Bone marrow smear.
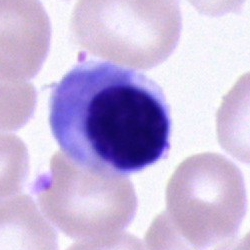

{"cell_type": "erythroblast", "lineage": "erythroid"}